Peripheral blood film; Romanowsky-type stain; 400×400: 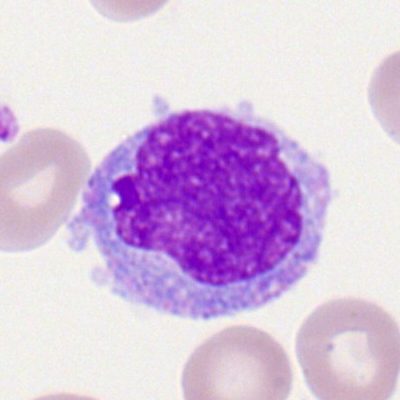 Specimen: peripheral blood film.
Cell type: monocyte.